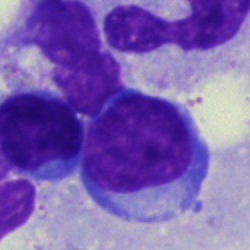

A lymphocyte.